Single-cell crop. Bone marrow aspirate smear. May-Grünwald-Giemsa stain: 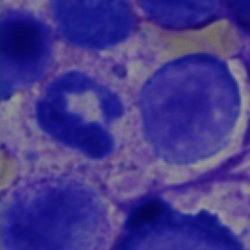A polymorphonuclear neutrophil.